250×250 px; bone marrow aspirate smear; single-cell crop
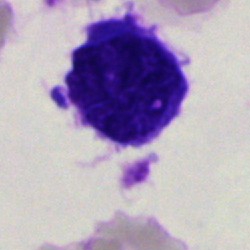

Q: Identify the cell.
A: This is a blast cell.